Peripheral blood smear — 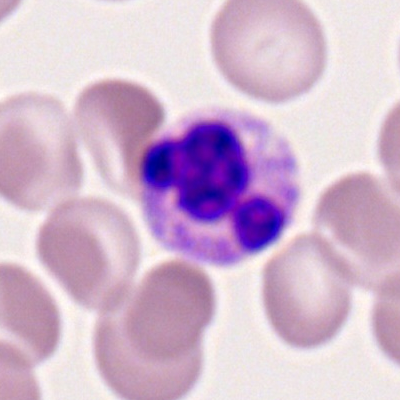
A neutrophil (segmented).